40× oil immersion · bone marrow smear · image size 250×250.
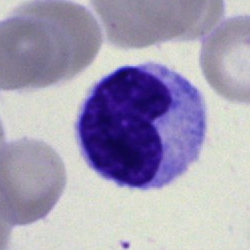 Q: What is the morphological classification of this cell?
A: It is a metamyelocyte.